Bone marrow aspirate smear.
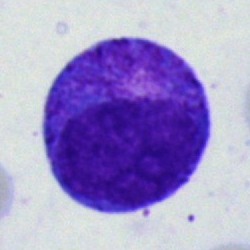
Specimen: bone marrow smear.
Cell type: promyelocyte.
Lineage: myeloid.